Bone marrow aspirate smear.
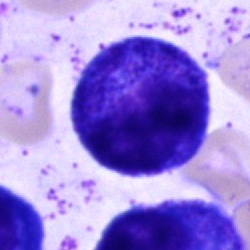

Cell — promyelocyte.